Bone marrow smear.
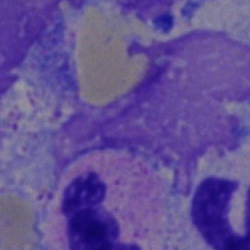
Showing an artifact.